Bone marrow smear: 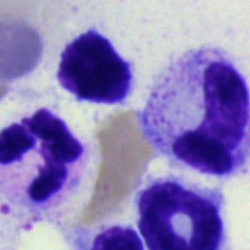
Q: What cell is this?
A: Neutrophil (segmented).